250×250. Bone marrow smear. May-Grünwald-Giemsa stain.
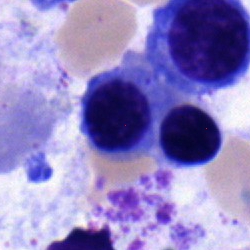

The morphological class is nucleated red blood cell.